40× oil immersion; bone marrow aspirate smear: 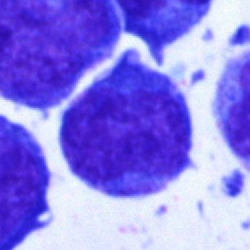

Morphological class — blast.